Brightfield microscopy, 40× oil immersion · bone marrow smear: 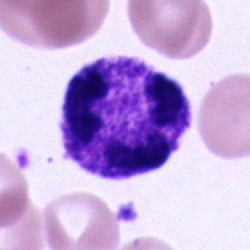 Morphology consistent with a polymorphonuclear neutrophil.